Single-cell crop. Bone marrow smear. 40× objective, oil immersion:
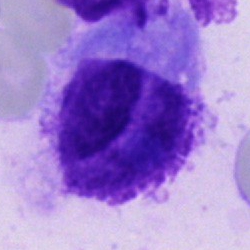
{"cell_type": "other cell"}